Image size 250×250. Bone marrow smear.
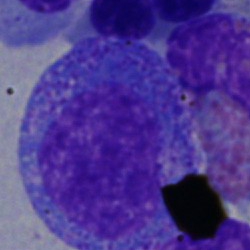 Morphological class = progranulocyte.